Bone marrow smear; image size 250×250:
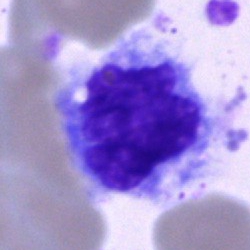Q: Which cell type is shown here?
A: It is a monocyte.